Image size 250×250; bone marrow aspirate smear: 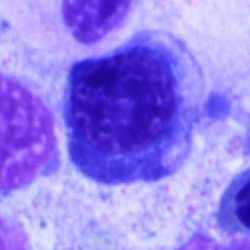
Morphological class — erythroblast.